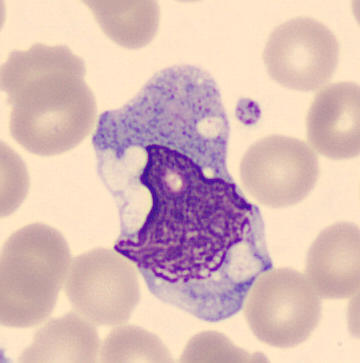 Q: What is this?
A: This is a monocyte.
Peripheral blood film.